MGG-stained. 250×250. Bone marrow aspirate smear — 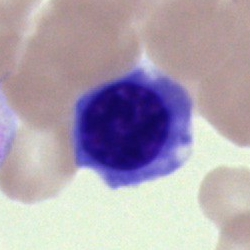

Morphology → erythroblast.